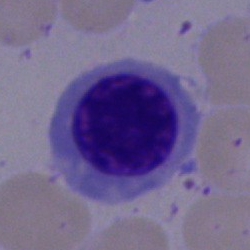Single-cell crop from a bone marrow smear: nucleated red cell.